Peripheral blood smear — 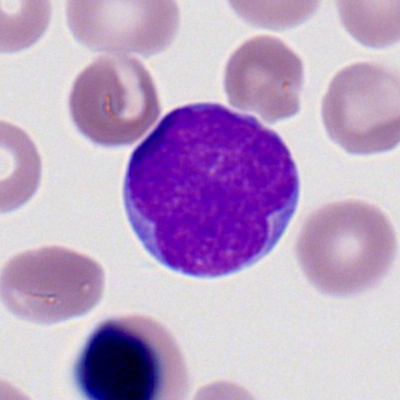 Cell: myeloid blast.